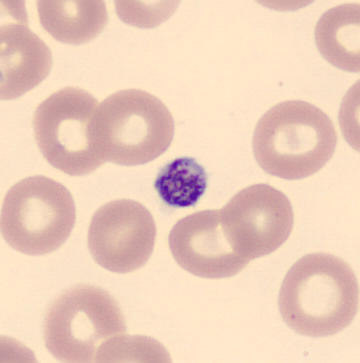A platelet.

Acquisition: Peripheral blood smear. Image size 360×363. Imaged on a CellaVision DM96 analyser.